Bone marrow smear — 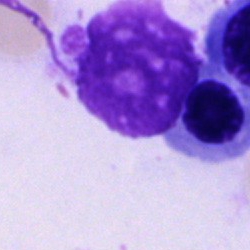 Cell type: artifact.